Bone marrow smear:
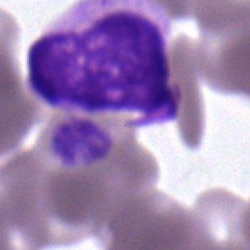 Morphological class — metamyelocyte.